Bone marrow aspirate smear — 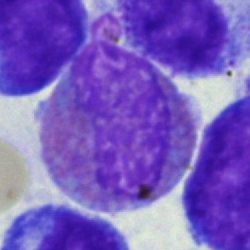

Cell type — eosinophil.